Brightfield microscopy, 40× oil immersion · bone marrow smear.
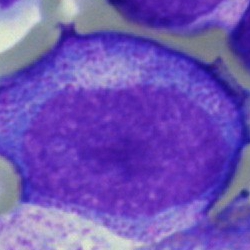Q: What is shown here?
A: A progranulocyte.